May-Grünwald-Giemsa stain. Bone marrow aspirate smear:
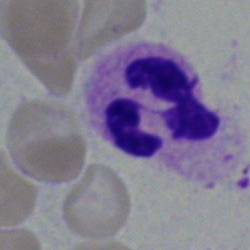

{"cell_type": "segmented neutrophil", "lineage": "myeloid"}